Romanowsky stain. Peripheral blood smear.
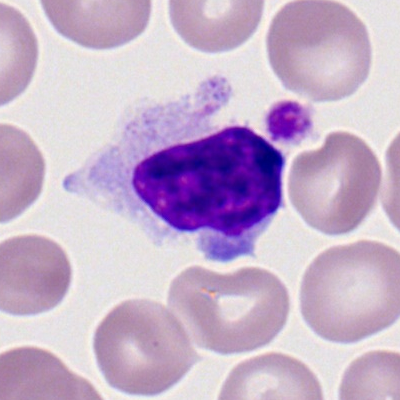Q: What is the morphological classification of this cell?
A: A lymphocyte.